Bone marrow smear:
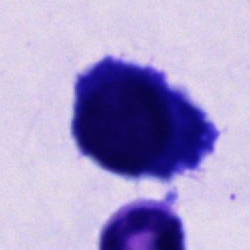
{"cell_type": "unidentifiable cell"}